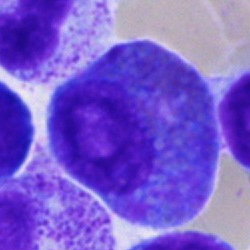

Q: What type of cell is this?
A: Promyelocyte.